Bone marrow aspirate smear; brightfield microscopy, 40× oil immersion; 250×250 — 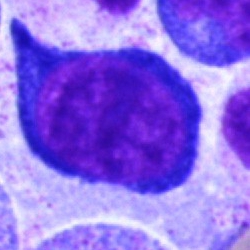 Cell = nucleated red cell.